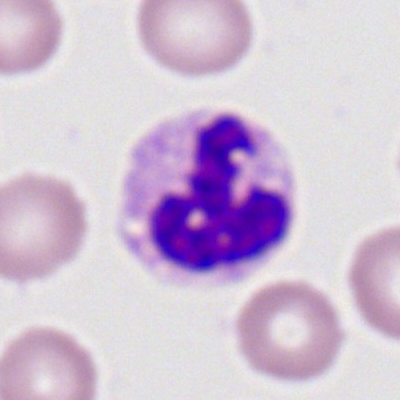 Cell type: neutrophil (segmented).